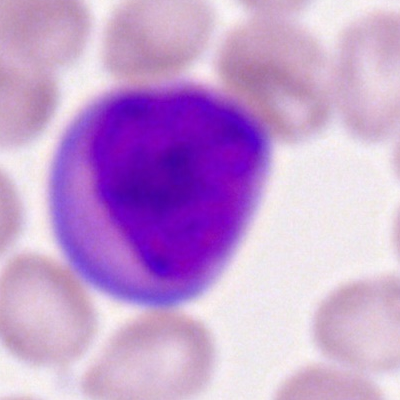Morphological class — myeloid blast.